Bone marrow smear: 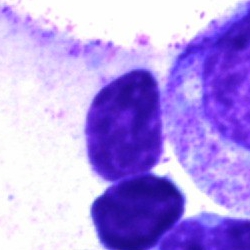 The cell shown is an artefact.